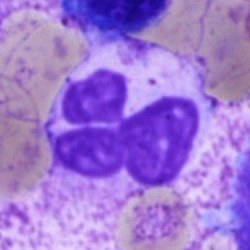

A polymorphonuclear neutrophil.